Bone marrow smear. 40× objective, oil immersion. May-Grünwald-Giemsa/Pappenheim stain
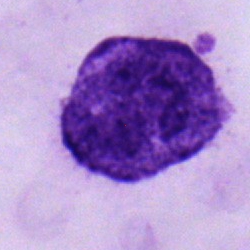 Q: What type of cell is this?
A: Band-form neutrophil.